Bone marrow aspirate smear
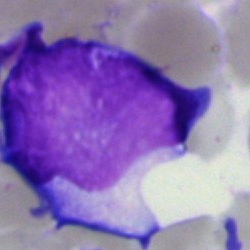Morphological class = blast cell.